Bone marrow aspirate smear
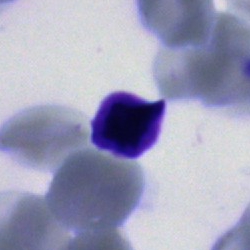

Unidentifiable cell.